Image size 250×250. Bone marrow aspirate smear.
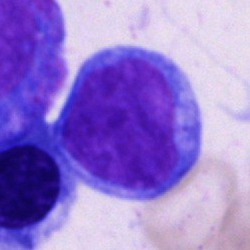{"cell_type": "blast cell"}